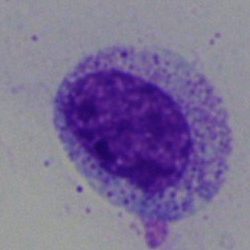
Single-cell crop from a bone marrow smear: metamyelocyte.